Bone marrow aspirate smear
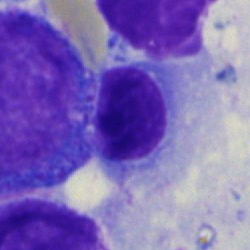 This is a normoblast.